Bone marrow aspirate smear — 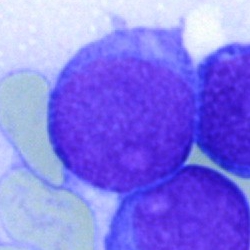
This is a blast cell.